Bone marrow aspirate smear:
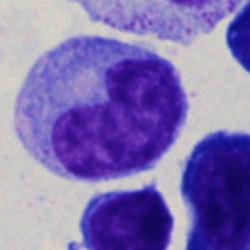
Q: Which cell type is shown here?
A: A monocyte.